Bone marrow aspirate smear: 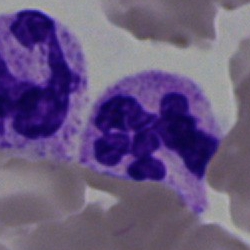Morphology → polymorphonuclear neutrophil.